Bone marrow aspirate smear — 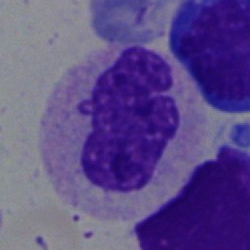
A neutrophil (band).